Bone marrow aspirate smear:
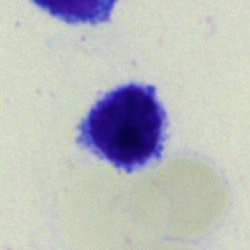The cell shown is a lymphocyte.